Peripheral blood film.
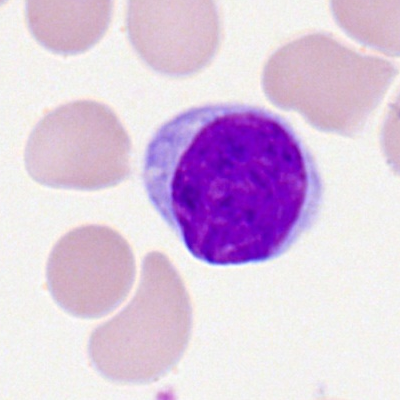

Q: Identify the cell.
A: Typical lymphocyte.